Bone marrow aspirate smear — 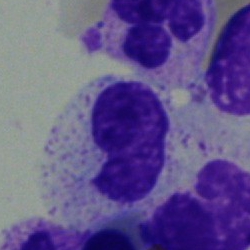

A neutrophil (band).